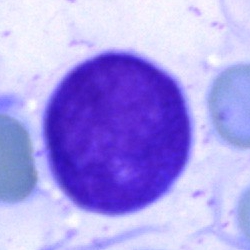 Specimen: bone marrow aspirate smear.
Cell type: unidentifiable cell.